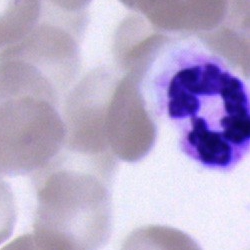
Morphological class — segmented neutrophil.